Bone marrow aspirate smear — 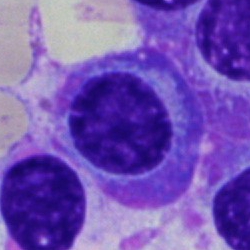 {"cell_type": "plasmacyte", "lineage": "lymphoid"}